Bone marrow smear
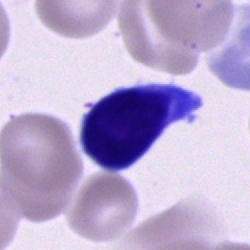
Q: What type of cell is this?
A: A lymphocyte.